Bone marrow aspirate smear. Brightfield microscopy, 40× oil immersion
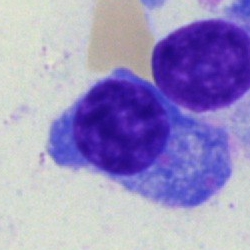
Cell at the center identified as a plasmacyte.